Peripheral blood smear; 400×400 px — 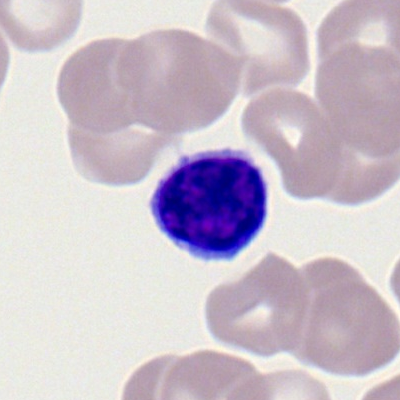
Impression → typical lymphocyte.